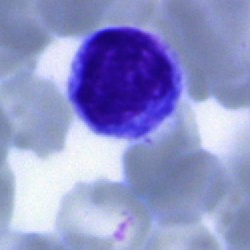Cell — lymphocyte.